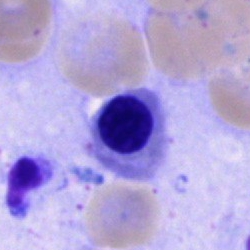Showing an erythroblast.